Bone marrow aspirate smear — 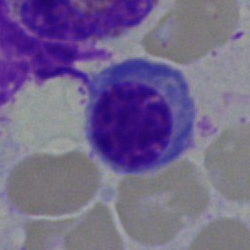A normoblast.